Bone marrow smear
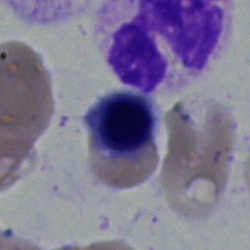 Q: Which cell type is shown here?
A: It is a normoblast.